Pappenheim-stained · bone marrow smear.
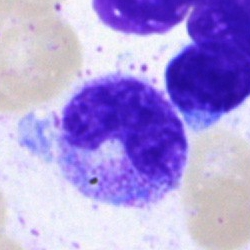

Q: What is the morphological classification of this cell?
A: This is a band-form neutrophil.